Cell of interest centered in the field; bone marrow aspirate smear; May-Grünwald-Giemsa stain
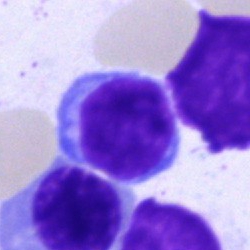

The morphological class is lymphocyte.